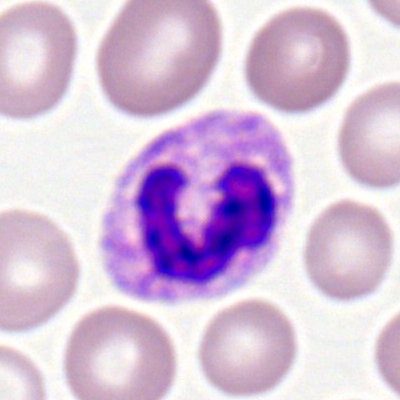 Specimen: peripheral blood film.
Cell: band neutrophil.
Lineage: myeloid.